Bone marrow aspirate smear:
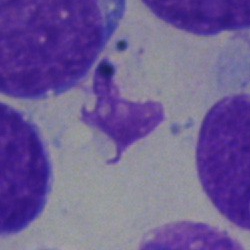

Cell type: artefact.